May-Grünwald-Giemsa stain; bone marrow aspirate smear — 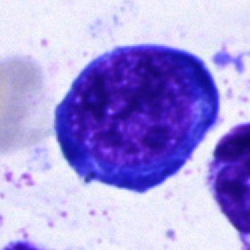

Q: Identify the cell.
A: A nucleated red blood cell.